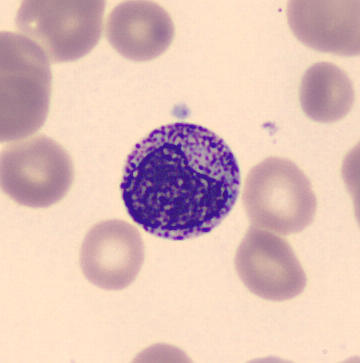Preparation: Peripheral blood smear.

Metamyelocyte.